Bone marrow aspirate smear: 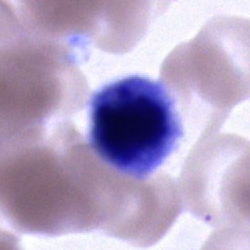 {"cell_type": "unidentifiable cell"}